Bone marrow aspirate smear. MGG-stained:
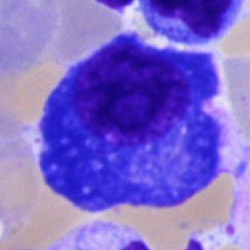 Classification: plasmacyte.